Bone marrow smear · 250×250 px · May-Grünwald-Giemsa stain.
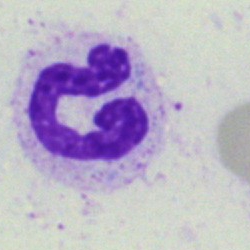

The morphological class is neutrophil (segmented).